Image size 250×250; bone marrow smear.
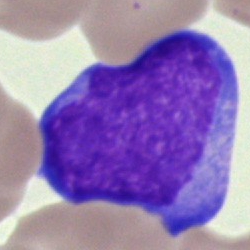Q: What type of cell is this?
A: Blast cell.